Bone marrow smear — 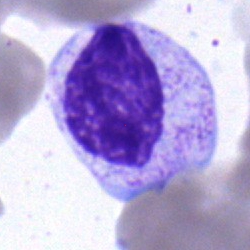Specimen: bone marrow smear.
Morphological class: myelocyte.